400×400 px; peripheral blood smear:
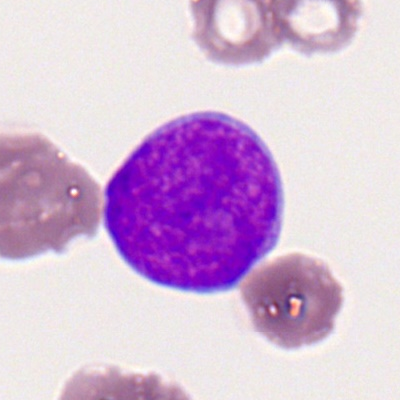 Q: What cell is this?
A: It is a myeloid blast.